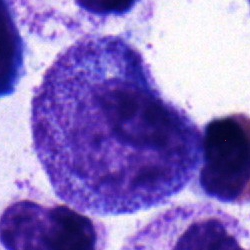The morphological class is promyelocyte.